Bone marrow smear; brightfield microscopy, 40× oil immersion
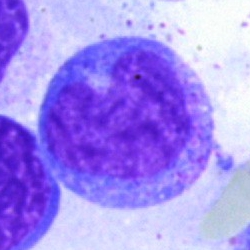 Q: What type of cell is this?
A: Metamyelocyte.